Bone marrow smear: 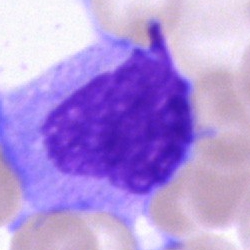An unidentifiable cell.